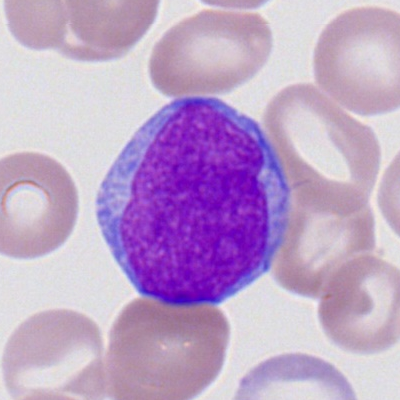 This is a myeloblast.